Bone marrow aspirate smear
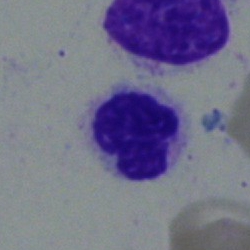

Segmented neutrophil.